Single-cell crop; 250×250; bone marrow aspirate smear — 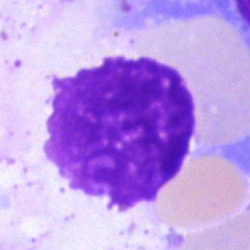The cell shown is an artifact.